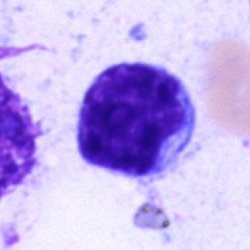Q: What is shown here?
A: This is a lymphocyte.